250×250 px; brightfield, 40× oil-immersion objective; bone marrow smear
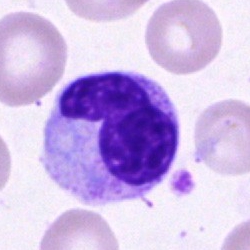
Band neutrophil.